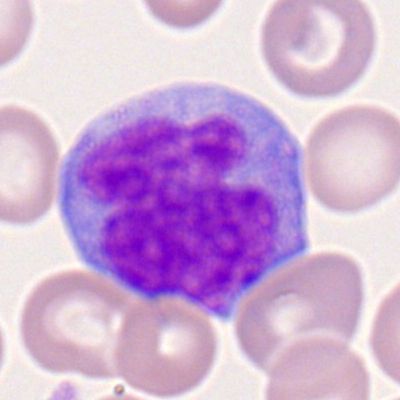 Morphology consistent with a myeloid blast.